Brightfield microscopy, 40× oil immersion. Bone marrow smear. 250×250: 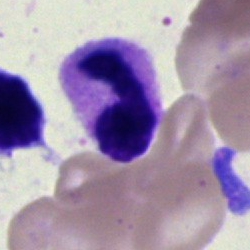Morphological class = neutrophil (segmented).